250×250. Bone marrow aspirate smear — 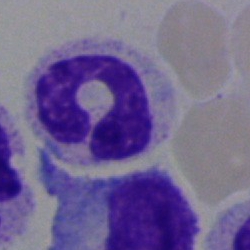 Q: What type of cell is this?
A: It is a neutrophil (segmented).